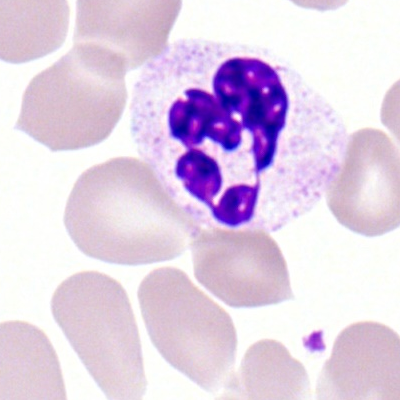 Specimen: peripheral blood film.
Cell: segmented neutrophil.
Lineage: myeloid.